Cell of interest centered in the field. Bone marrow smear. Image size 250×250.
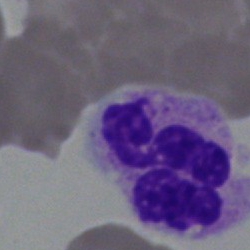
The cell is segmented neutrophil.